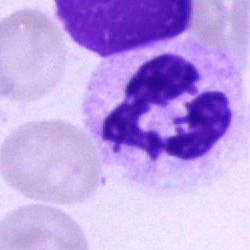
The morphological class is neutrophil (segmented).